Bone marrow aspirate smear. 40× oil immersion.
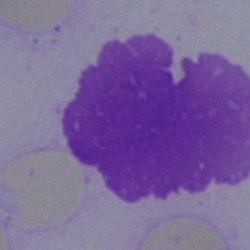

{"cell_type": "artifact"}